Bone marrow aspirate smear:
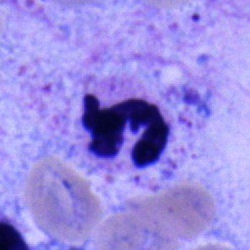 Specimen: bone marrow aspirate smear.
Morphological class: neutrophil (segmented).